MGG-stained · bone marrow smear.
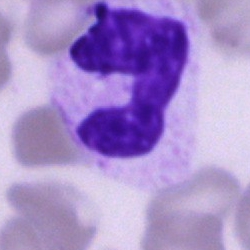

Cell type — segmented neutrophil.